Bone marrow smear:
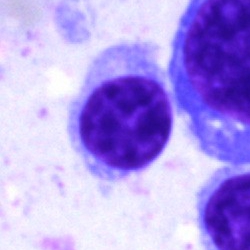
The cell type is lymphocyte.